Bone marrow smear: 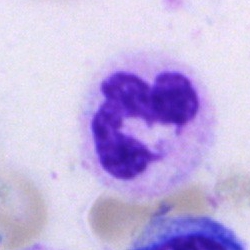 Impression → neutrophil (segmented).